Bone marrow smear — 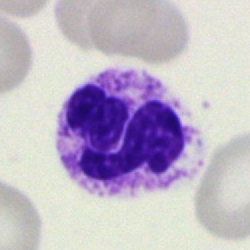 {"cell_type": "segmented neutrophil", "lineage": "myeloid"}